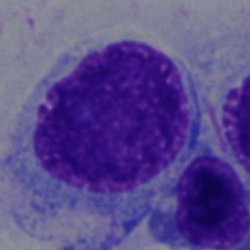 A blast cell.